Bone marrow smear — 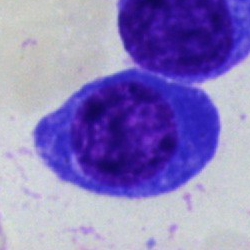

The morphological class is plasmacyte.